Cropped around one cell · bone marrow aspirate smear: 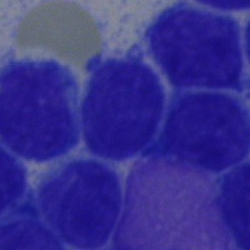
Cell type: lymphocyte.